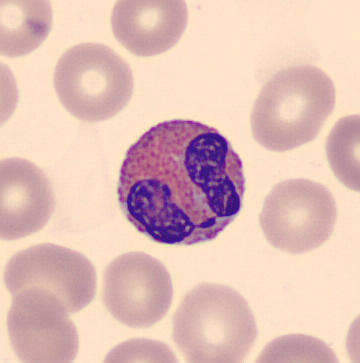Cell at the center identified as an eosinophilic granulocyte.

Preparation: Peripheral blood film; field centered on one cell.